Bone marrow aspirate smear
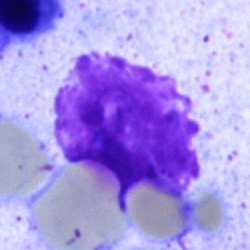

{"cell_type": "artefact"}